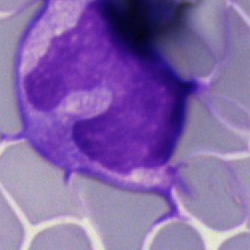
Classification — monocyte.